Bone marrow smear: 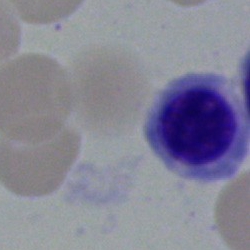 Q: What cell is this?
A: This is a nucleated red cell.